Field centered on one cell. Bone marrow smear: 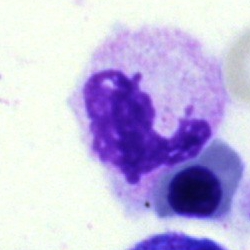

Q: What is the morphological classification of this cell?
A: Neutrophil (segmented).